Bone marrow smear; cropped around one cell
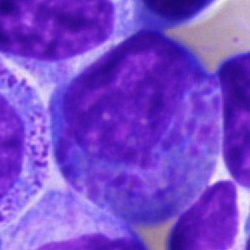

Q: What cell is this?
A: It is a promyelocyte.